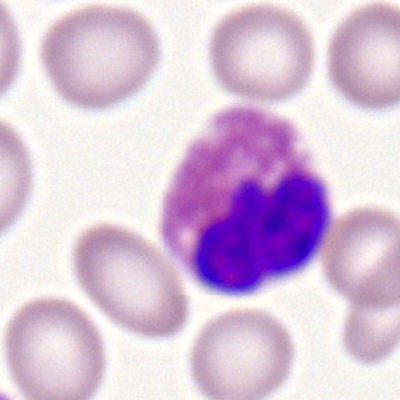

Morphological class: eosinophil.